Peripheral blood smear:
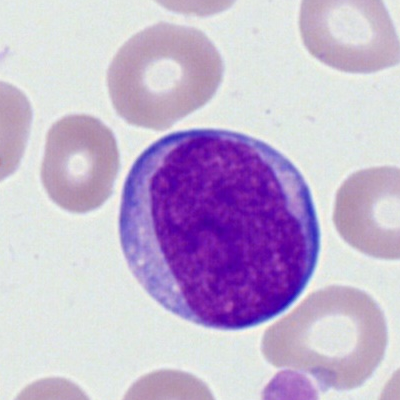 Myeloblast.